Bone marrow smear: 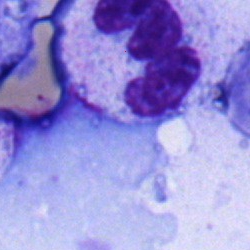Morphology consistent with a segmented neutrophil.